Cell of interest centered in the field · bone marrow smear · 250×250 px.
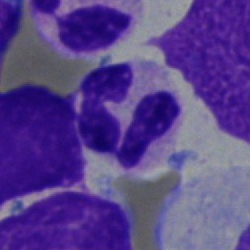
Impression — neutrophil (segmented).